Bone marrow smear: 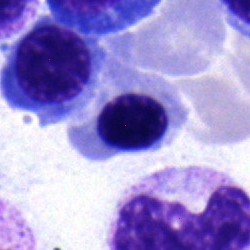Cell type = nucleated red cell.